Bone marrow smear — 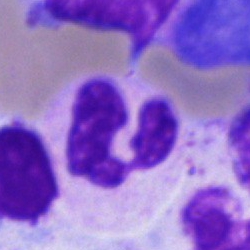 Cell type = segmented neutrophil.